Bone marrow smear
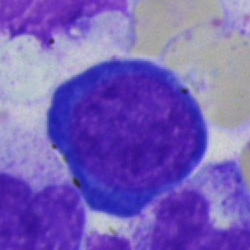
Morphology consistent with a normoblast.